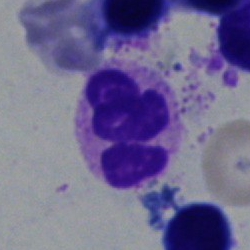
Specimen: bone marrow aspirate smear.
Classification: polymorphonuclear neutrophil.
Lineage: myeloid.